Peripheral blood smear · field centered on one cell — 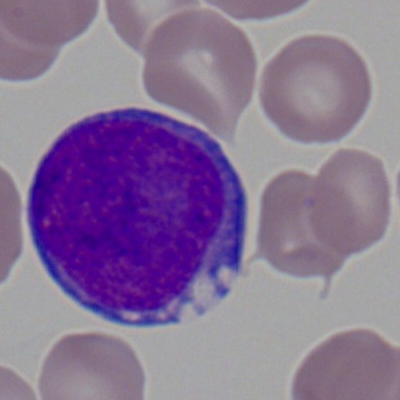

This is a myeloid blast.